Brightfield, 40× oil-immersion objective. Bone marrow aspirate smear: 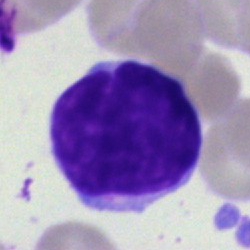

Morphological class = lymphocyte.